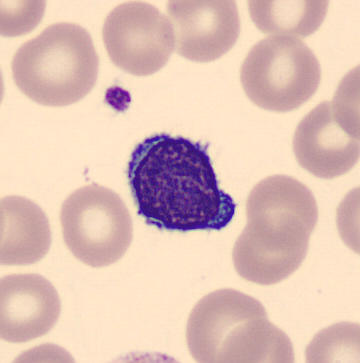

Classification = lymphocyte.
Image: Peripheral blood film. CellaVision DM96 digital cell image.